Bone marrow smear
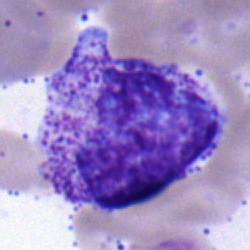Q: Which cell type is shown here?
A: Myelocyte.